Bone marrow smear — 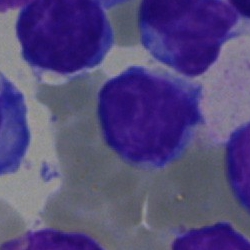Showing a lymphocyte.